Peripheral blood film
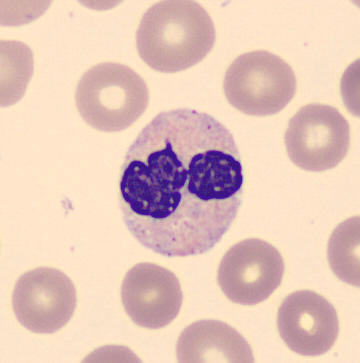Cell type — segmented neutrophil.